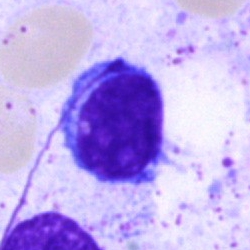

The cell shown is a lymphocyte.